Single-cell crop. Peripheral blood film.
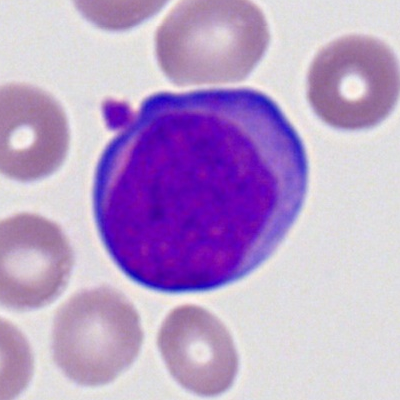 The classification is myeloid blast.